Bone marrow smear · 250 by 250 pixels · brightfield microscopy, 40× oil immersion
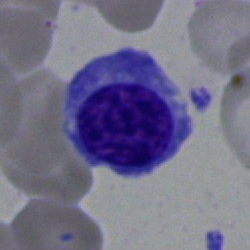
The cell is erythroblast.